Bone marrow smear.
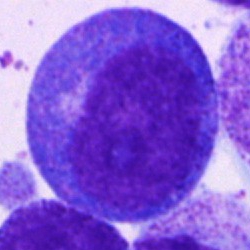 This is a progranulocyte.